Cell of interest centered in the field; peripheral blood smear
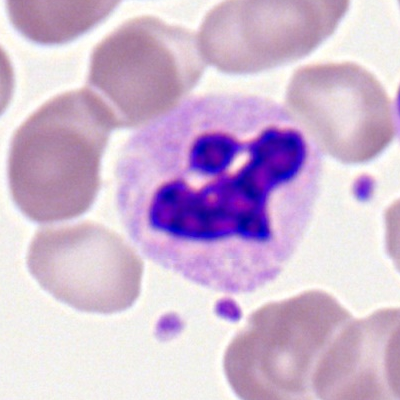The cell shown is a neutrophil (segmented).